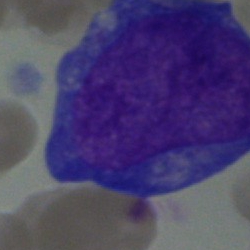Q: What is shown here?
A: A basophil.